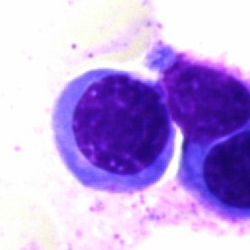

{"cell_type": "nucleated red cell", "lineage": "erythroid"}